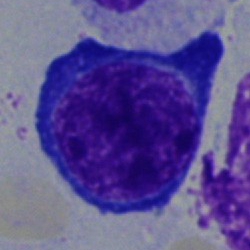
Specimen: bone marrow aspirate smear.
Cell type: proerythroblast.
Lineage: erythroid.